Bone marrow aspirate smear.
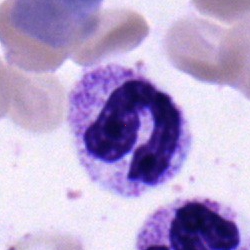

A stab cell.